Bone marrow aspirate smear. Image size 250×250.
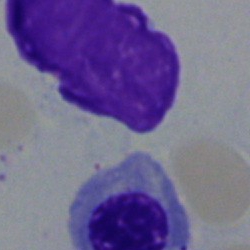

Morphology → nucleated red blood cell.